Bone marrow aspirate smear. Brightfield, 40× oil-immersion objective
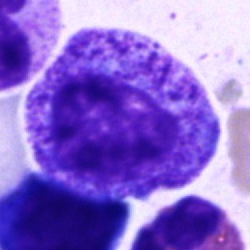 Cell at the center identified as a promyelocyte.